Cropped around one cell. Bone marrow aspirate smear. 250×250.
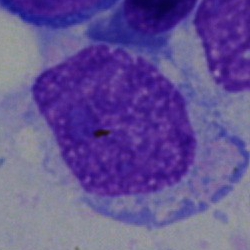Q: What is shown here?
A: This is a blast.